Bone marrow aspirate smear:
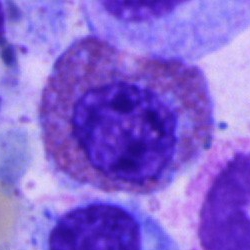
{"cell_type": "eosinophilic granulocyte"}